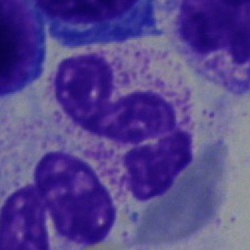{"cell_type": "polymorphonuclear neutrophil", "lineage": "myeloid"}